Brightfield microscopy, 40× oil immersion. Single-cell crop. Bone marrow smear — 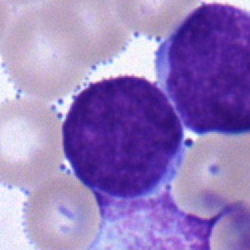 Morphological class: blast.